Image size 250×250; bone marrow smear; field centered on one cell:
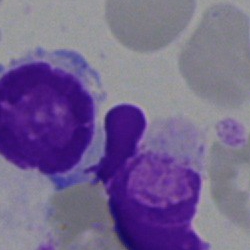This is an artefact.